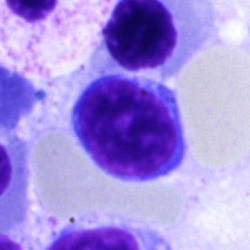The cell shown is a lymphocyte.